Bone marrow aspirate smear. Pappenheim-stained. Single-cell crop
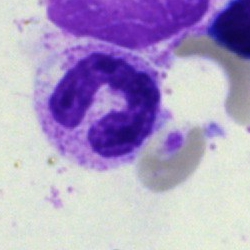 Morphology — neutrophil (segmented).